Brightfield, 40× oil-immersion objective. Bone marrow smear. Image size 250×250: 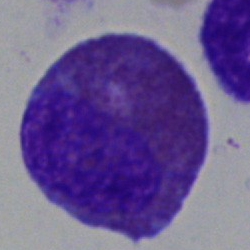
{"cell_type": "eosinophil", "lineage": "myeloid"}